Bone marrow smear:
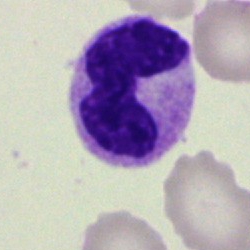Cell type = stab cell.